Peripheral blood smear:
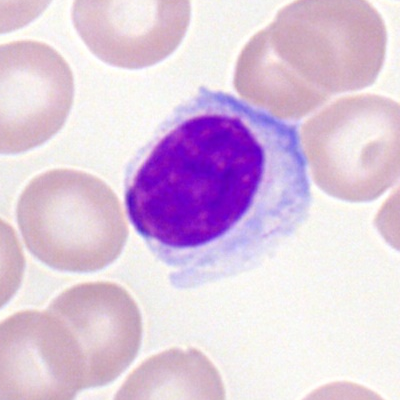
Classification — typical lymphocyte.